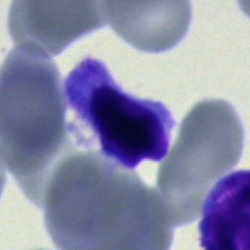 Lymphocyte.